Cropped around one cell · Pappenheim-stained · bone marrow smear — 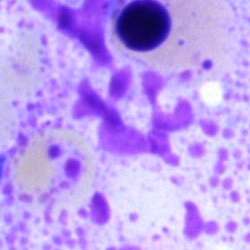
Artifact.